Bone marrow aspirate smear.
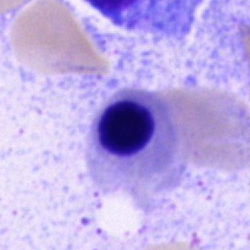
{"cell_type": "erythroblast", "lineage": "erythroid"}